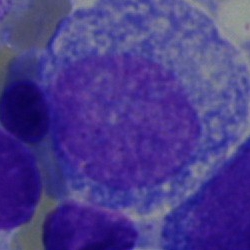
A promyelocyte on a bone marrow smear.